Bone marrow smear — 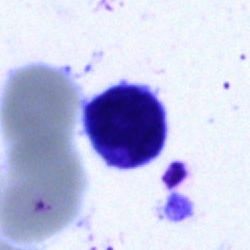Morphological class: lymphocyte.